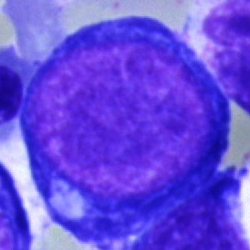
Specimen: bone marrow smear.
Cell type: proerythroblast.